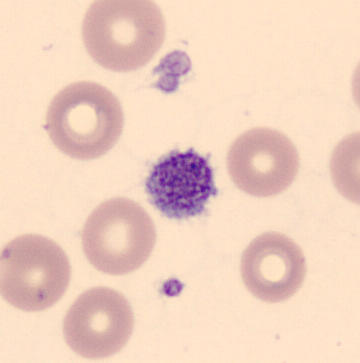 Classification — platelet.